Bone marrow aspirate smear
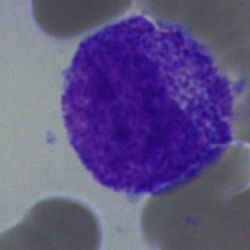

The cell shown is a myelocyte.